Bone marrow aspirate smear
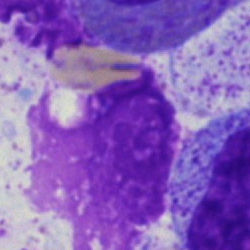Q: What is shown here?
A: This is an artifact.